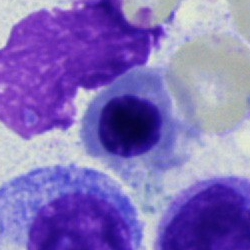 Specimen: bone marrow aspirate smear.
Classification: normoblast.
Lineage: erythroid.